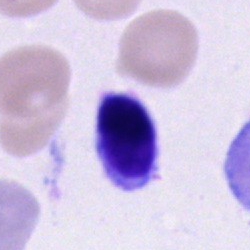{"cell_type": "lymphocyte", "lineage": "lymphoid"}